Peripheral blood smear.
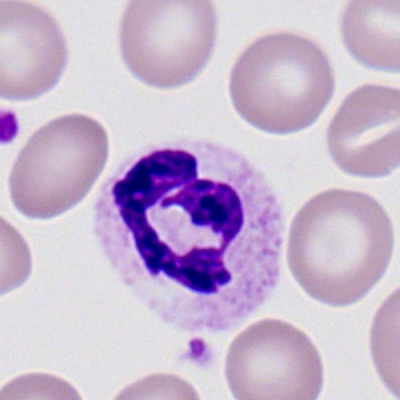Morphology consistent with a polymorphonuclear neutrophil.